Brightfield, 40× oil-immersion objective · bone marrow smear: 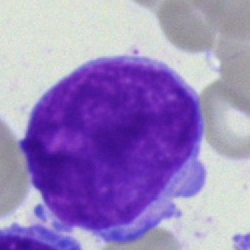 Classification: other cell type.